Bone marrow aspirate smear; May-Grünwald-Giemsa stain; single-cell crop
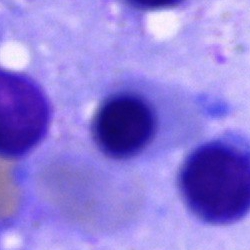

Specimen: bone marrow smear.
Morphological class: normoblast.
Lineage: erythroid.